Bone marrow aspirate smear — 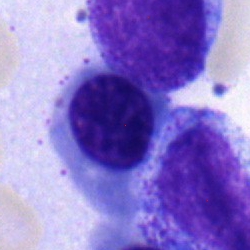 Morphology consistent with a nucleated red cell.